Bone marrow smear — 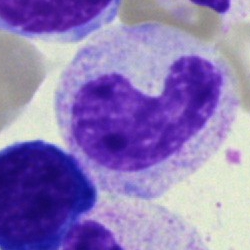Cell = stab cell.